Bone marrow aspirate smear. May-Grünwald-Giemsa stain — 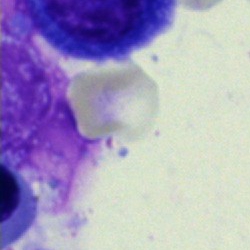

Impression → artefact.